Bone marrow smear. Field centered on one cell.
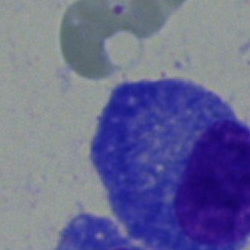Morphological class — plasmacyte.